Bone marrow aspirate smear · 250×250.
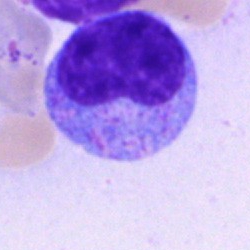
Specimen: bone marrow aspirate smear.
Cell type: myelocyte.